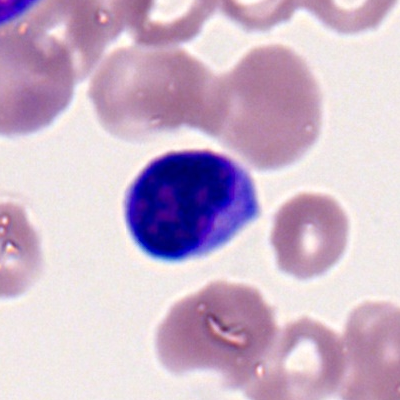
Q: Identify the cell.
A: Typical lymphocyte.